Brightfield microscopy, 40× oil immersion; bone marrow aspirate smear — 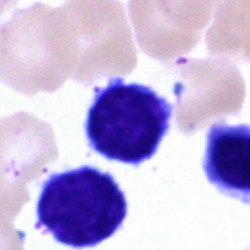 Q: Which cell type is shown here?
A: A lymphocyte.